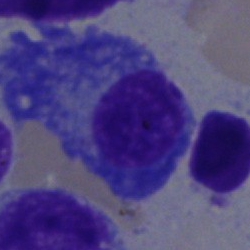 This is a plasmacyte.